Bone marrow smear:
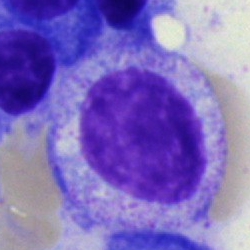Morphological class: myelocyte.